Cropped around one cell. Bone marrow smear
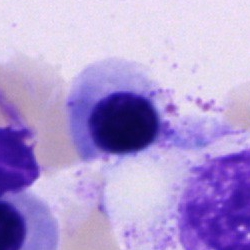Q: What cell is this?
A: This is a nucleated red cell.